Bone marrow aspirate smear. Pappenheim-stained.
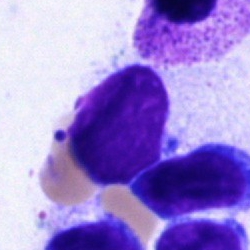Impression → lymphocyte.